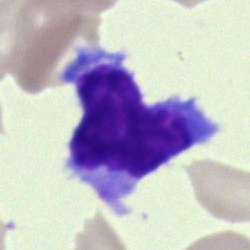
Specimen: bone marrow smear.
Classification: lymphocyte.
Lineage: lymphoid.